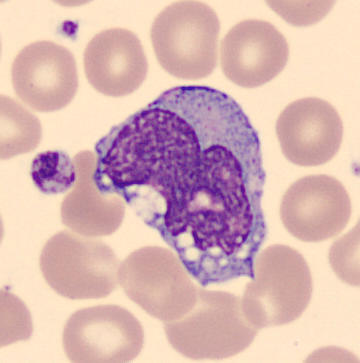 Acquisition: 360×363 · MGG stain · peripheral blood smear.

Cell at the center identified as a monocyte.